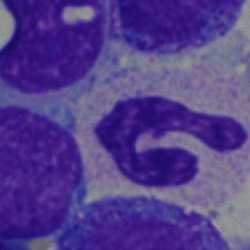

A band neutrophil on a bone marrow smear.